MGG-stained · bone marrow aspirate smear · single-cell crop:
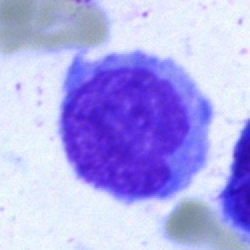

{"cell_type": "blast"}